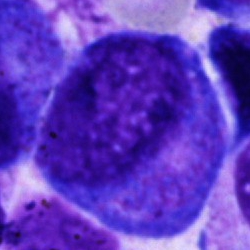Q: Identify the cell.
A: A progranulocyte.